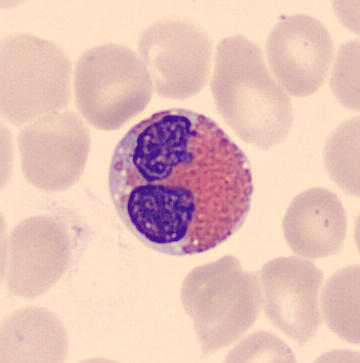
Cell type = eosinophil.